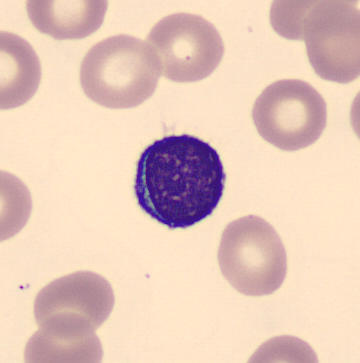
Image: Peripheral blood film.
Showing a lymphocyte.